Bone marrow aspirate smear; brightfield, 40× oil-immersion objective.
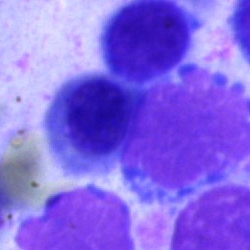 Q: Which cell type is shown here?
A: A nucleated red blood cell.